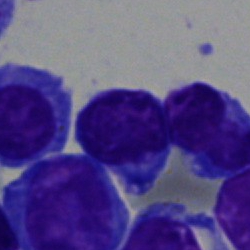
Showing a lymphocyte.